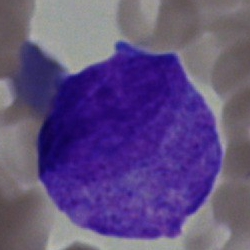 The classification is blast.